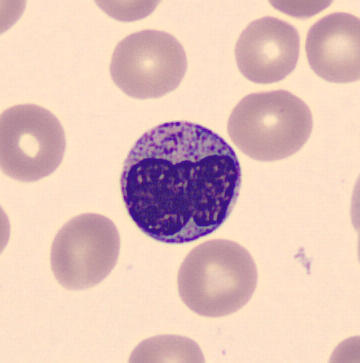
Q: Identify the cell.
A: It is a metamyelocyte.